Peripheral blood film. Cell of interest centered in the field. Romanowsky-stained.
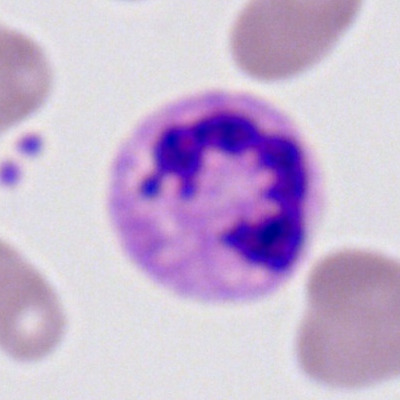

Cell at the center identified as a polymorphonuclear neutrophil.